Bone marrow smear: 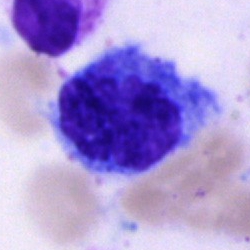
Cell = monocyte.